Bone marrow aspirate smear: 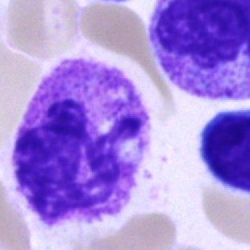
The cell shown is a neutrophil (segmented).